Bone marrow smear.
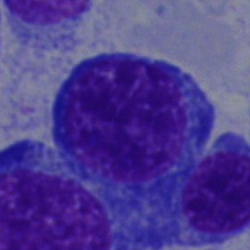 Specimen: bone marrow aspirate smear.
Morphological class: nucleated red cell.